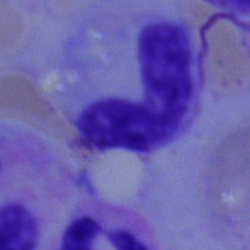
Q: Identify the cell.
A: Neutrophil (band).